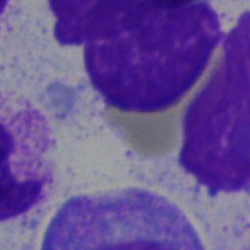
Morphology consistent with an artefact.